Peripheral blood film.
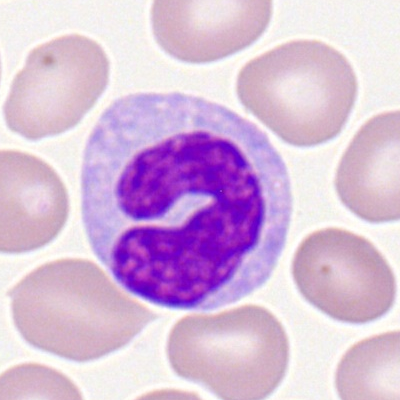 Morphology consistent with a monocyte.